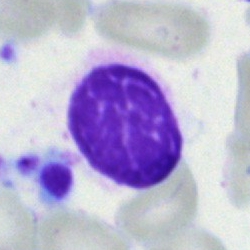

Morphology consistent with an artifact.